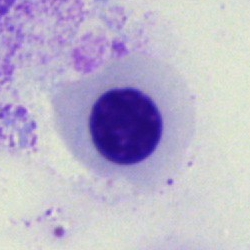Single-cell crop from a bone marrow smear: normoblast.